Bone marrow aspirate smear · field centered on one cell · 250×250 px:
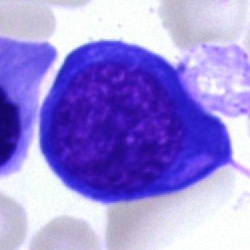Morphology consistent with an erythroblast.